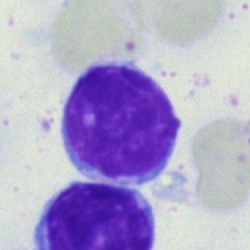The cell shown is a lymphocyte.